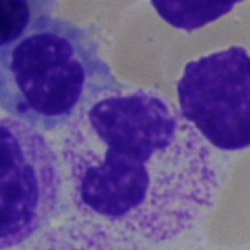 {"cell_type": "stab cell", "lineage": "myeloid"}